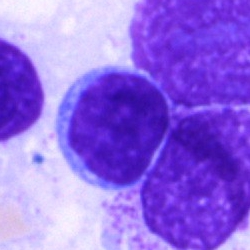

{"cell_type": "lymphocyte"}